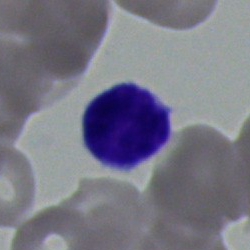
Q: Identify the cell.
A: It is a lymphocyte.